MGG-stained. Bone marrow smear. Cropped around one cell.
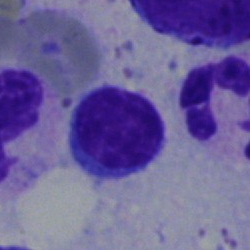The cell shown is a lymphocyte.